Bone marrow smear
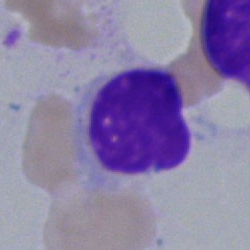
The morphological class is artefact.